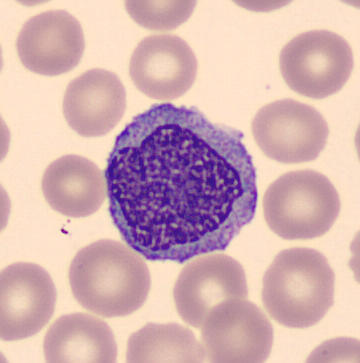
The cell shown is a monocyte.